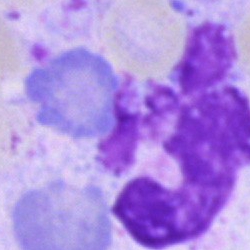
This is an artifact.